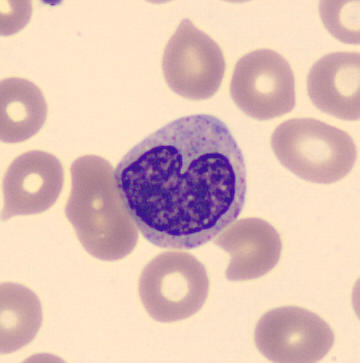

Classification: metamyelocyte.